Brightfield, 40× oil-immersion objective · bone marrow smear:
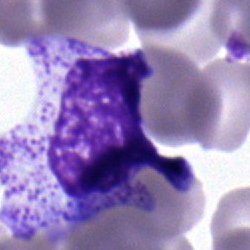 {"cell_type": "myelocyte"}